Brightfield microscopy, 40× oil immersion; bone marrow smear:
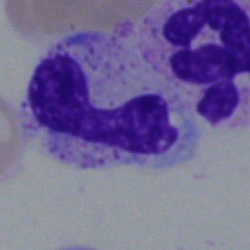Specimen: bone marrow smear.
Cell type: band neutrophil.
Lineage: myeloid.